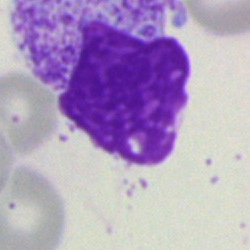Q: What is shown here?
A: This is an artifact.